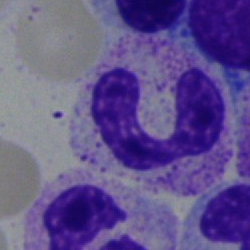 Cell type = band-form neutrophil.